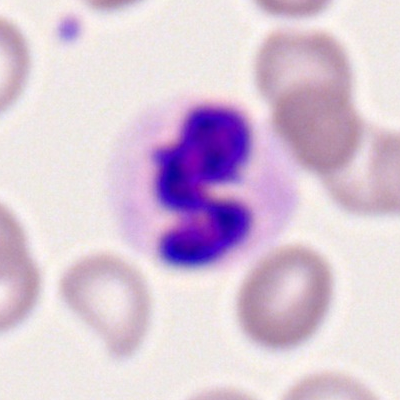

This is a segmented neutrophil.